Peripheral blood smear:
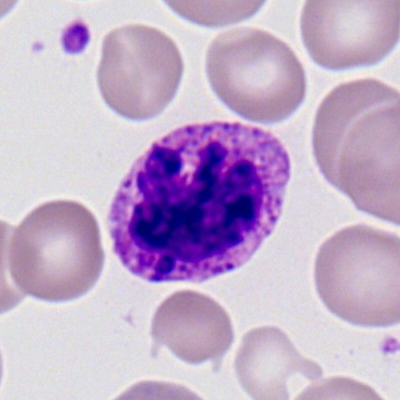Classification = basophil.